Bone marrow smear. Cropped around one cell: 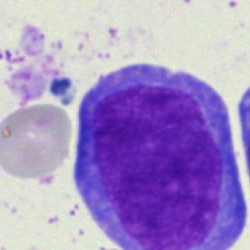
A blast.